Pappenheim-stained · bone marrow aspirate smear · field centered on one cell:
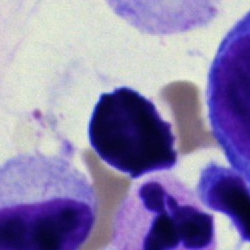Q: What is shown here?
A: This is an artefact.